Bone marrow smear
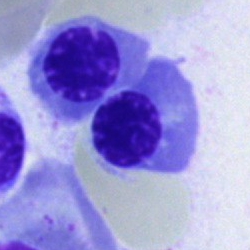Impression → nucleated red cell.